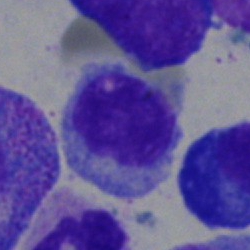 Showing a lymphocyte.